Bone marrow smear. Pappenheim-stained. Single-cell crop — 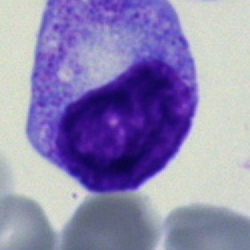 Specimen: bone marrow aspirate smear.
Classification: progranulocyte.
Lineage: myeloid.